Peripheral blood smear: 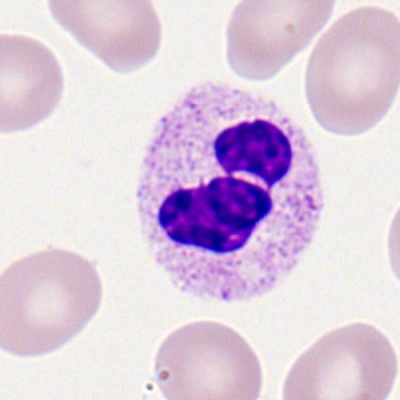Impression → polymorphonuclear neutrophil.